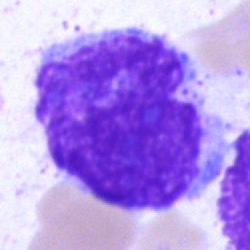 Q: What is shown here?
A: This is a lymphocyte.